250×250 px · bone marrow smear · MGG-stained:
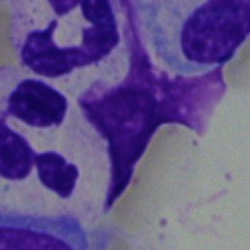{"cell_type": "neutrophil (segmented)"}